Bone marrow smear:
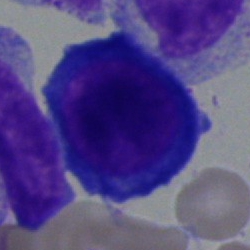

Q: Identify the cell.
A: This is a pronormoblast.